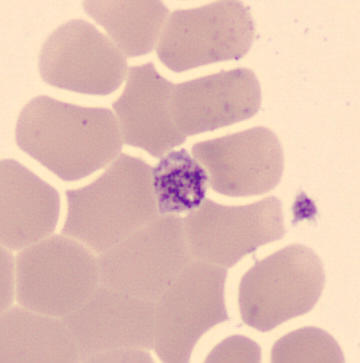 Morphology consistent with a thrombocyte.